Bone marrow smear · 40× objective, oil immersion: 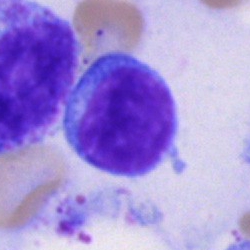 Cell at the center identified as a lymphocyte.